Bone marrow smear — 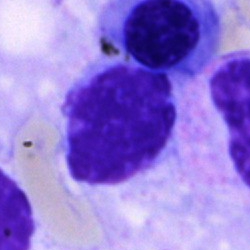Morphology — artifact.